Bone marrow smear:
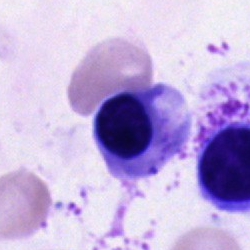

Specimen: bone marrow smear.
Cell type: normoblast.